Peripheral blood smear. Cell of interest centered in the field. 100× oil immersion, 14.14 px/µm: 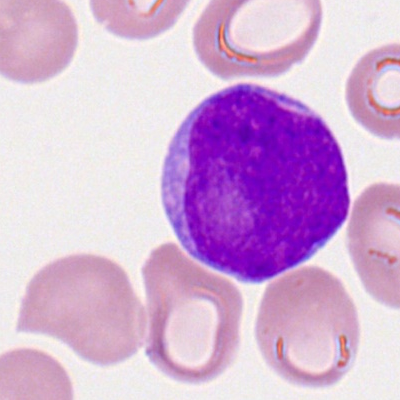
The morphological class is myeloblast.